Bone marrow aspirate smear:
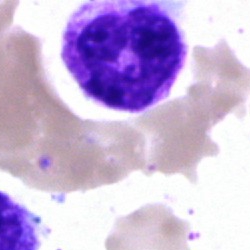 Morphology consistent with a polymorphonuclear neutrophil.